Bone marrow smear; MGG-stained.
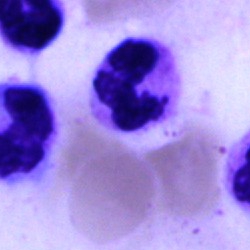 Impression — segmented neutrophil.